Bone marrow smear — 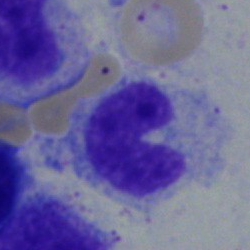
Morphological class — stab cell.